Peripheral blood smear: 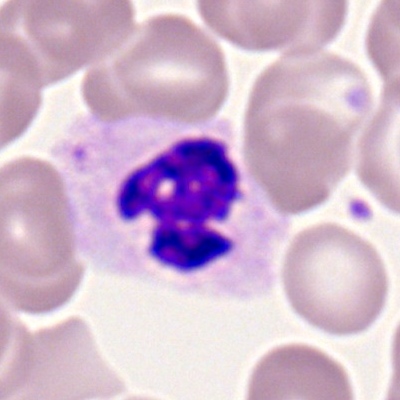
A segmented neutrophil.